Brightfield microscopy, 40× oil immersion · bone marrow aspirate smear
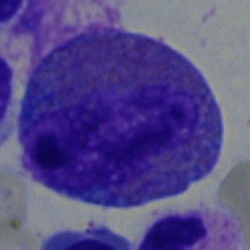

Impression — eosinophil.